Bone marrow smear
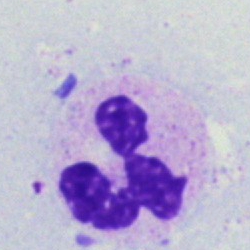

The morphological class is polymorphonuclear neutrophil.